Bone marrow aspirate smear; 40× objective, oil immersion: 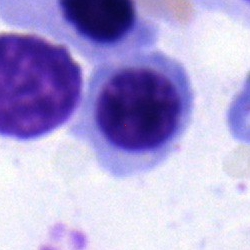
Morphology consistent with a nucleated red cell.